Single-cell crop; 40× objective, oil immersion; bone marrow aspirate smear:
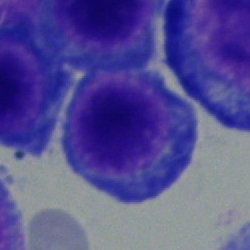 Q: What is the morphological classification of this cell?
A: It is a proerythroblast.